Bone marrow aspirate smear: 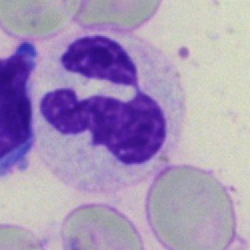

This is a segmented neutrophil.